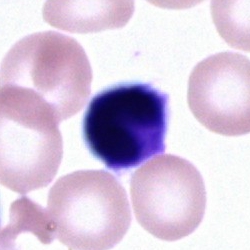The morphological class is artifact.